Bone marrow aspirate smear. Field centered on one cell:
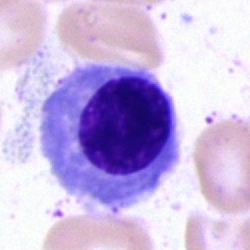Showing an erythroblast.